Bone marrow aspirate smear.
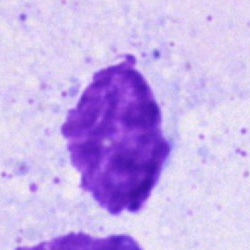
Showing an artifact.